Bone marrow aspirate smear: 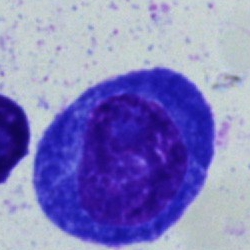
Cell type = plasmacyte.